Bone marrow smear
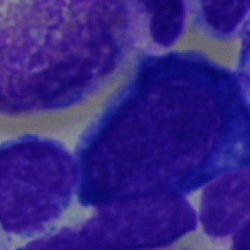
Cell = pronormoblast.